Bone marrow smear — 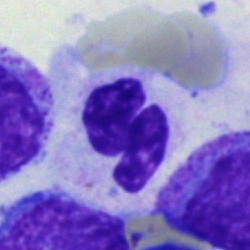Morphology — neutrophil (segmented).